Bone marrow smear
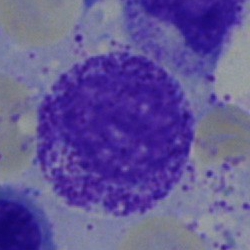Myelocyte.